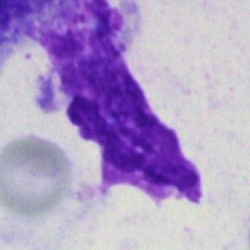 Cell — artefact.